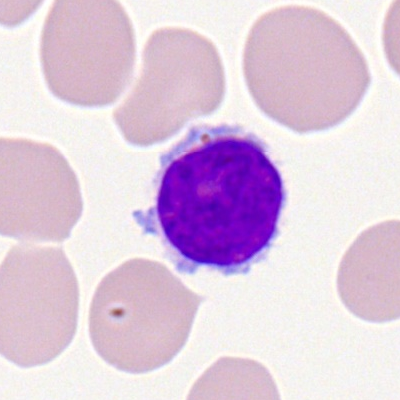
Morphology — typical lymphocyte.